Bone marrow aspirate smear. Field centered on one cell:
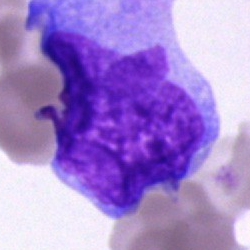

{"cell_type": "blast cell"}